250×250. Bone marrow smear — 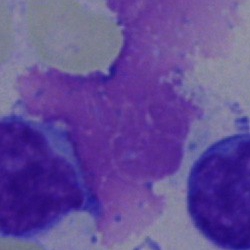
Cell at the center identified as an artefact.